Brightfield microscopy, 40× oil immersion. Bone marrow aspirate smear
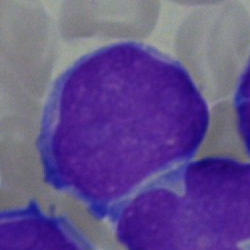A blast.